Peripheral blood smear; 400×400 — 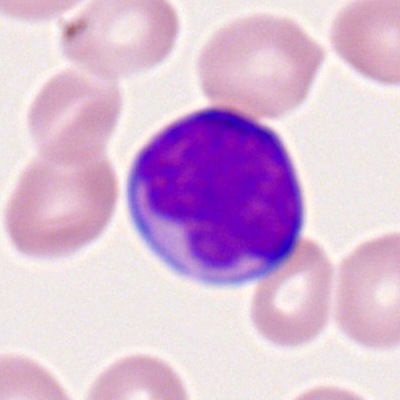

Cell type — myeloid blast.